Bone marrow aspirate smear:
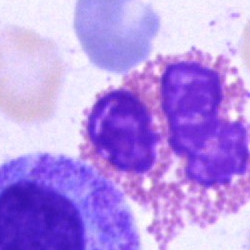 An eosinophil.